May-Grünwald-Giemsa stain; bone marrow aspirate smear: 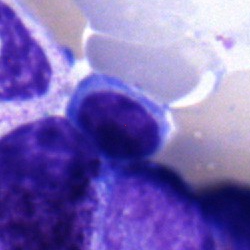 Showing a lymphocyte.